Bone marrow smear:
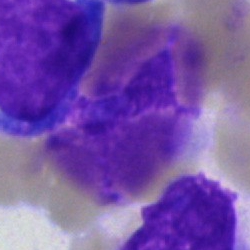 Impression → artifact.